Bone marrow smear
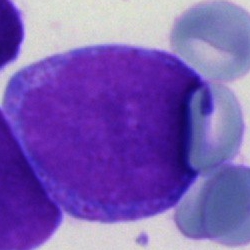
Specimen: bone marrow smear.
Cell type: blast.